Bone marrow smear.
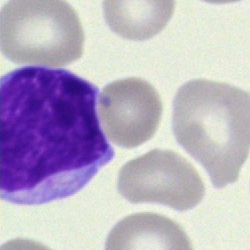A blast.